Bone marrow smear
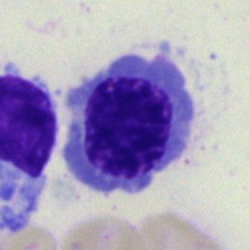
Specimen: bone marrow smear.
Cell: nucleated red cell.
Lineage: erythroid.